Bone marrow aspirate smear — 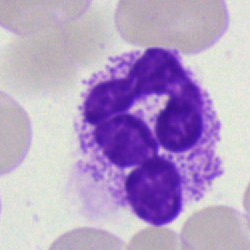
The classification is polymorphonuclear neutrophil.